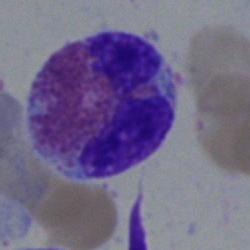 The cell shown is an eosinophilic granulocyte.